Bone marrow smear. 250×250. May-Grünwald-Giemsa/Pappenheim stain: 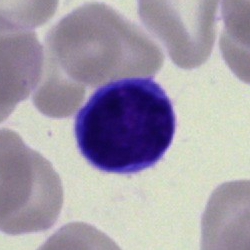

Q: What cell is this?
A: Lymphocyte.